Brightfield microscopy, 40× oil immersion; bone marrow smear:
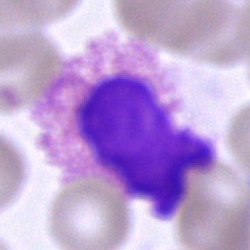
Cell = eosinophilic granulocyte.